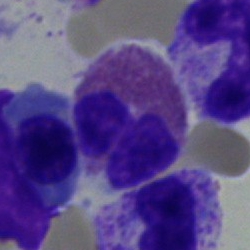
Bone marrow smear showing an eosinophilic granulocyte.